Bone marrow smear; field centered on one cell: 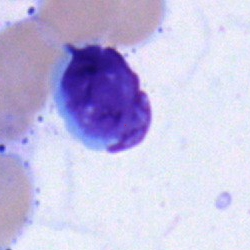
Impression → lymphocyte.